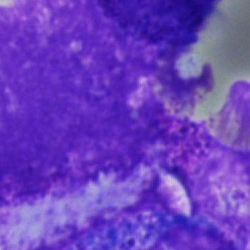
The morphological class is artifact.